40× oil immersion. Bone marrow aspirate smear. Cropped around one cell.
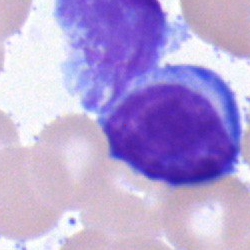 Morphology — lymphocyte.